Bone marrow aspirate smear; MGG-stained: 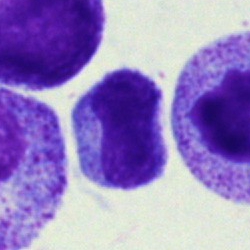Showing a lymphocyte.